Peripheral blood film:
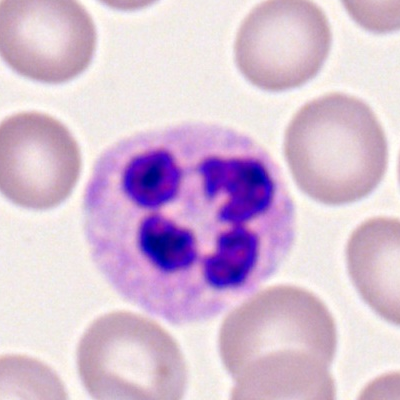 {"cell_type": "polymorphonuclear neutrophil", "lineage": "myeloid"}